Bone marrow aspirate smear.
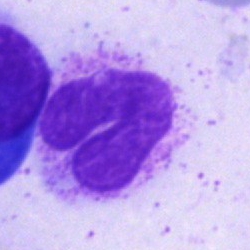

Specimen: bone marrow aspirate smear.
Cell: band neutrophil.
Lineage: myeloid.